Bone marrow smear; 40× oil immersion.
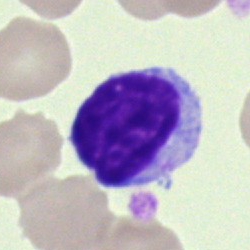

Q: What is the morphological classification of this cell?
A: It is a lymphocyte.